Bone marrow smear: 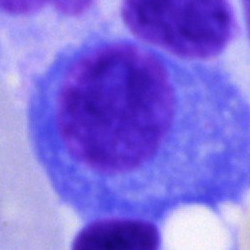

Morphology — plasmacyte.